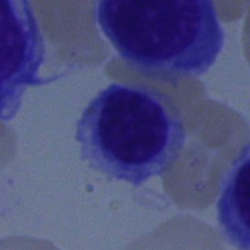A nucleated red cell on a bone marrow smear.